40× objective, oil immersion. Bone marrow aspirate smear
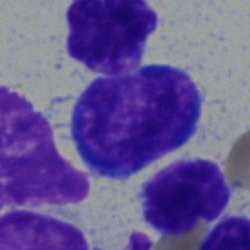Cell at the center identified as a lymphocyte.